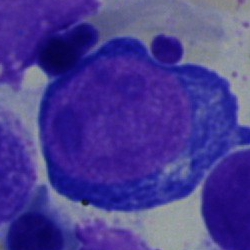
A pronormoblast on a bone marrow smear.